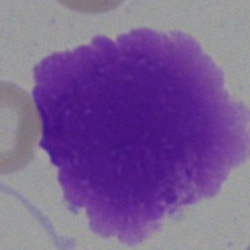Artifact.